Bone marrow aspirate smear.
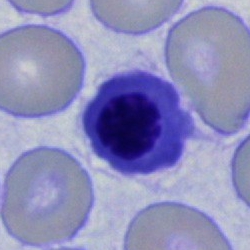Normoblast.